Bone marrow smear
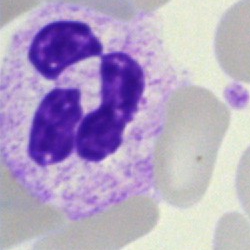Neutrophil (segmented).